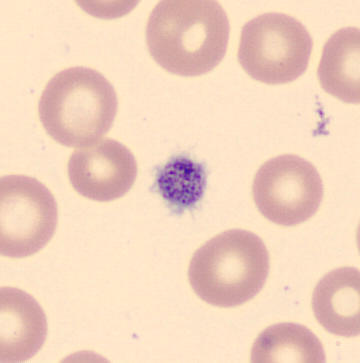 Morphology consistent with a thrombocyte.
Preparation: Peripheral blood smear.